Bone marrow smear.
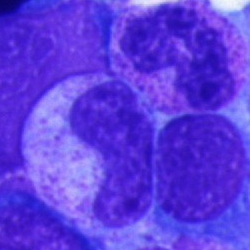 Q: What is shown here?
A: Stab cell.